250 by 250 pixels. Bone marrow smear:
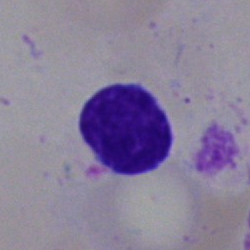

This is a lymphocyte.